Bone marrow aspirate smear. 250×250
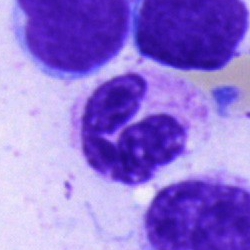
Cell at the center identified as a neutrophil (segmented).